Cropped around one cell · bone marrow smear:
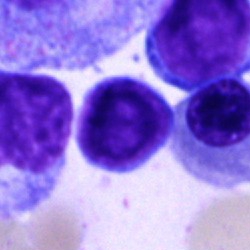{"cell_type": "lymphocyte"}